40× objective, oil immersion · bone marrow aspirate smear:
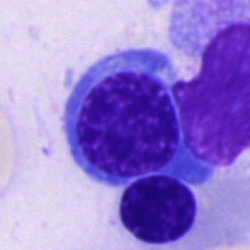This is a nucleated red cell.